Bone marrow smear.
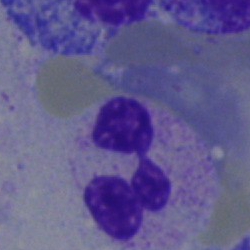 The cell shown is a polymorphonuclear neutrophil.